Bone marrow smear — 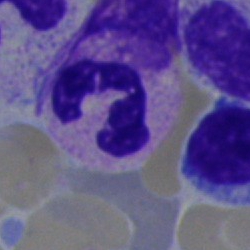Classification = polymorphonuclear neutrophil.